Peripheral blood film
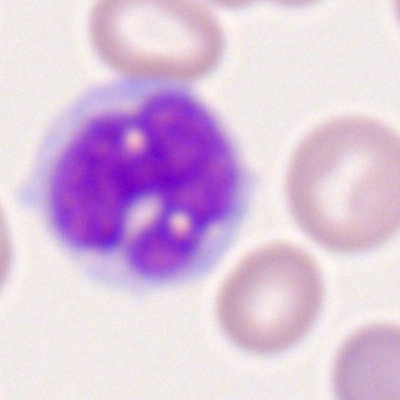 Showing a monocyte.